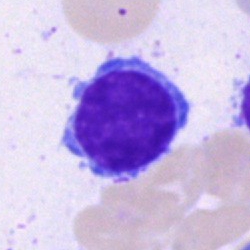
Morphological class = lymphocyte.